Bone marrow aspirate smear:
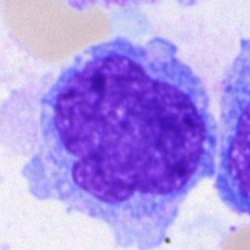
Cell = monocyte.